Bone marrow smear:
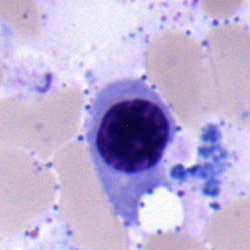Morphology — nucleated red cell.